Bone marrow smear — 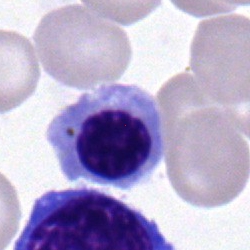

The cell is nucleated red cell.